Image size 250×250 · bone marrow smear:
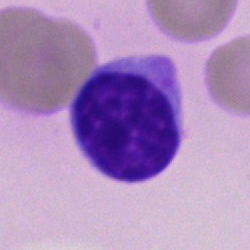

Lymphocyte.